Bone marrow smear. 40× oil immersion
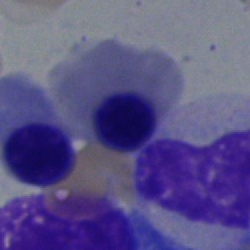
Cell at the center identified as a normoblast.